Bone marrow aspirate smear — 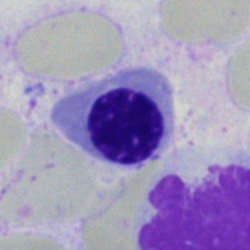Specimen: bone marrow aspirate smear.
Morphological class: nucleated red cell.
Lineage: erythroid.